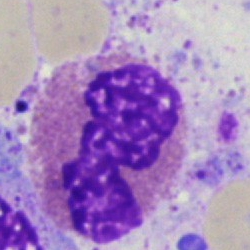
Q: What cell is this?
A: An eosinophilic granulocyte.